Bone marrow aspirate smear. 40× oil immersion. Pappenheim-stained:
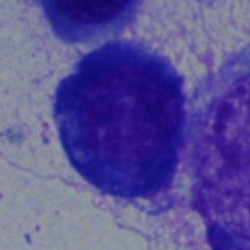
Morphological class = normoblast.